May-Grünwald-Giemsa/Pappenheim stain · bone marrow smear:
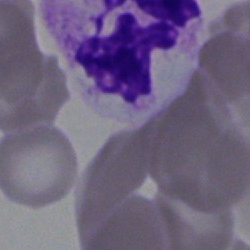

Classification: neutrophil (segmented).